Peripheral blood film.
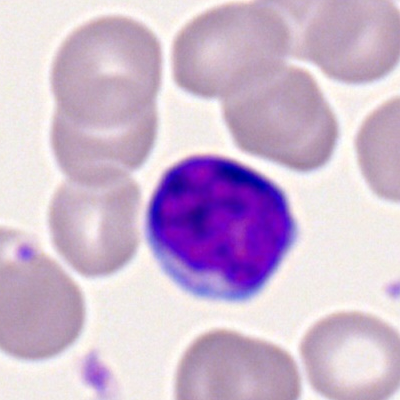 The cell is lymphocyte.